Peripheral blood smear
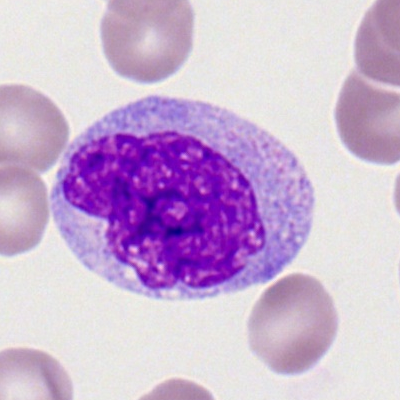
Cell: monocyte.